Bone marrow smear · cropped around one cell — 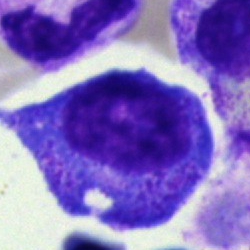 {"cell_type": "promyelocyte", "lineage": "myeloid"}